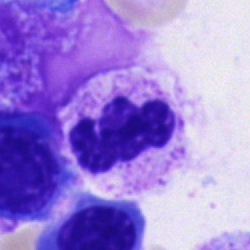

Cell: neutrophil (segmented).